Peripheral blood film; 400×400 px; cell of interest centered in the field.
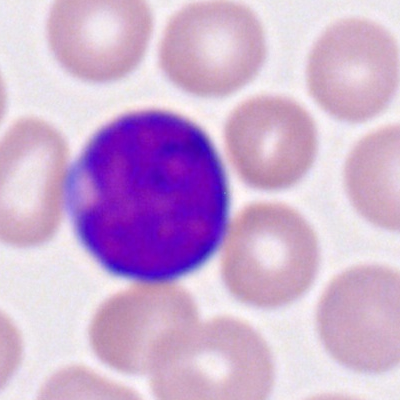 Cell at the center identified as a myeloid blast.